250×250. Bone marrow smear: 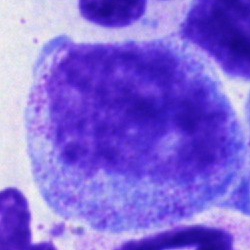Specimen: bone marrow smear.
Cell: promyelocyte.
Lineage: myeloid.